Bone marrow smear; May-Grünwald-Giemsa/Pappenheim stain — 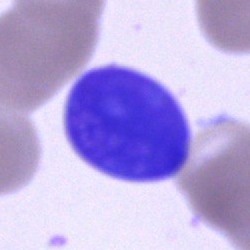Morphological class = artefact.